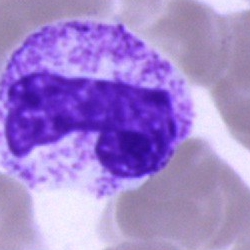
Cell — band neutrophil.